Peripheral blood film — 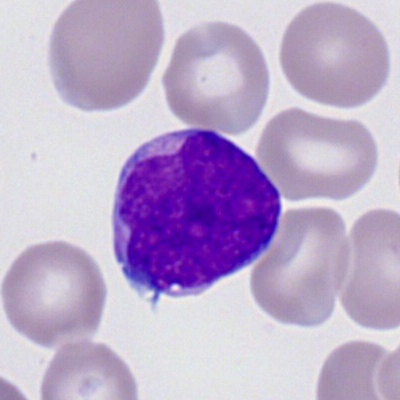 Showing a myeloblast.